Field centered on one cell. Bone marrow smear:
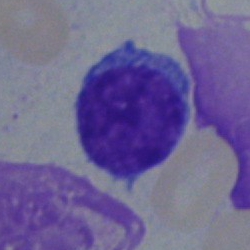 Cell type = lymphocyte.